Bone marrow aspirate smear · 40× objective, oil immersion.
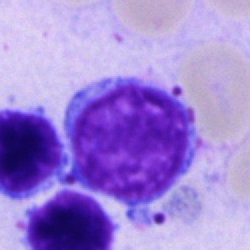

Cell type — lymphocyte.